Bone marrow aspirate smear · May-Grünwald-Giemsa stain · cropped around one cell.
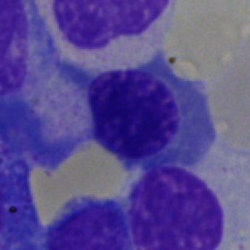The morphological class is nucleated red blood cell.